Bone marrow smear — 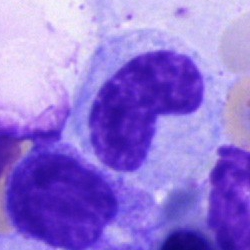 Impression → metamyelocyte.